Bone marrow aspirate smear
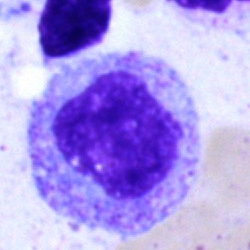
Impression — myelocyte.